Bone marrow aspirate smear — 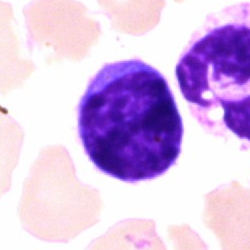 This is a lymphocyte.